250×250 px · field centered on one cell · bone marrow aspirate smear.
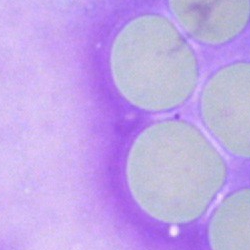
Classification: artefact.